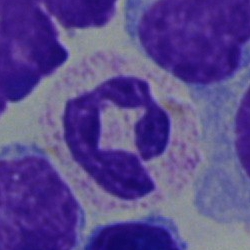Specimen: bone marrow smear.
Cell type: segmented neutrophil.